Bone marrow smear; Pappenheim-stained
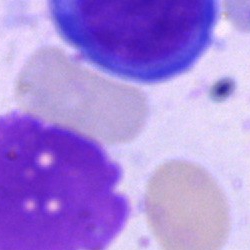Impression — artefact.